40× oil immersion. Bone marrow smear — 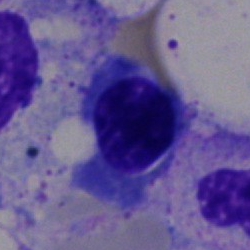Cell: normoblast.